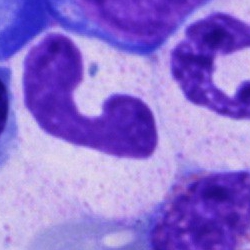Impression — band neutrophil.